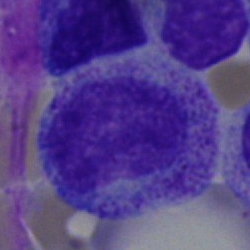
Specimen: bone marrow smear.
Cell type: metamyelocyte.